Single-cell crop · bone marrow aspirate smear
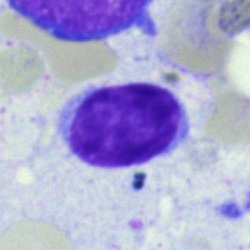Morphological class: lymphocyte.